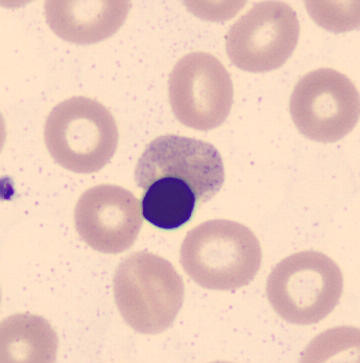The cell shown is an erythroblast. Peripheral blood smear.